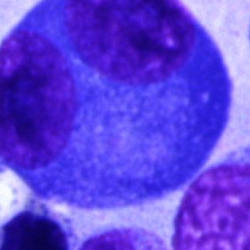
Morphology → plasma cell.